May-Grünwald-Giemsa/Pappenheim stain · bone marrow smear — 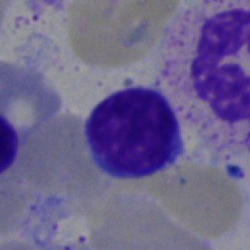

Specimen: bone marrow smear.
Classification: lymphocyte.
Lineage: lymphoid.